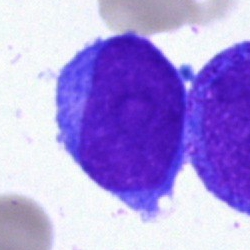

Specimen: bone marrow smear.
Classification: blast cell.